May-Grünwald-Giemsa stain; bone marrow aspirate smear; 250 by 250 pixels
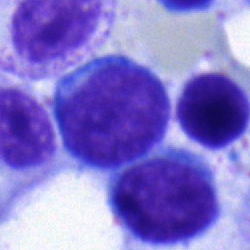

Morphology consistent with a lymphocyte.